MGG-stained. Bone marrow aspirate smear.
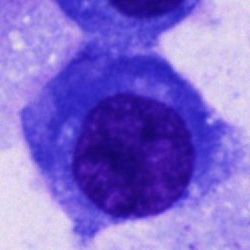
Cell type — other cell.